Bone marrow aspirate smear.
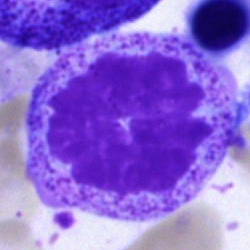

Morphology consistent with an artifact.